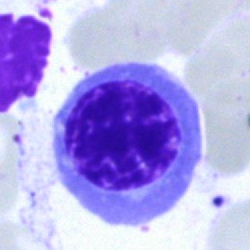
Specimen: bone marrow smear.
Cell type: normoblast.